Bone marrow smear; single-cell crop; 250×250 px
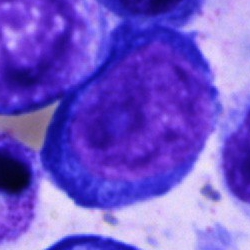
The classification is pronormoblast.